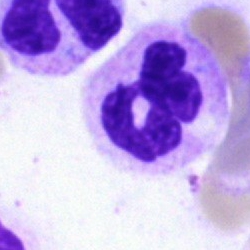Impression — segmented neutrophil.